May-Grünwald-Giemsa stain · bone marrow smear.
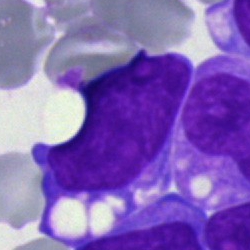

This is a blast.